Bone marrow aspirate smear: 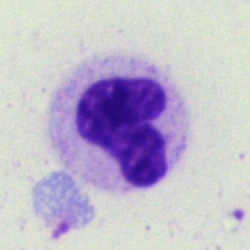

Cell — band-form neutrophil.